Image size 250×250 · bone marrow smear.
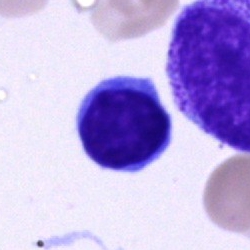
The cell shown is a lymphocyte.